Bone marrow smear.
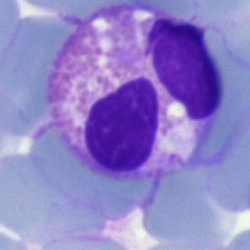

The cell shown is an eosinophilic granulocyte.